Field centered on one cell. 40× oil immersion. Bone marrow aspirate smear
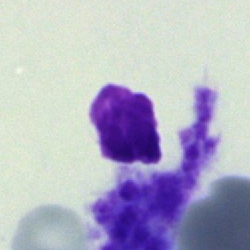
Specimen: bone marrow smear.
Classification: artifact.